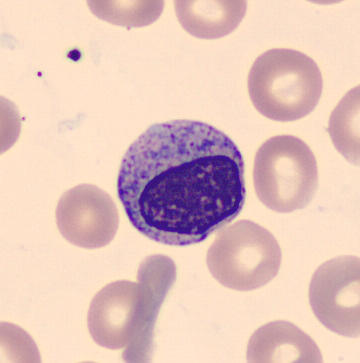

Q: What is the morphological classification of this cell?
A: It is a myelocyte.

Acquisition: May Grünwald-Giemsa stain; 360 by 363 pixels; peripheral blood film.